Bone marrow aspirate smear; image size 250×250.
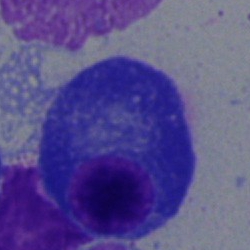

Morphology consistent with a plasma cell.